Brightfield microscopy, 40× oil immersion; bone marrow aspirate smear.
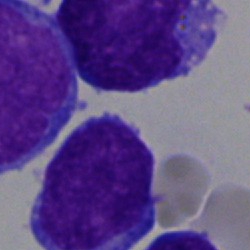 Specimen: bone marrow aspirate smear.
Classification: blast.